May-Grünwald-Giemsa/Pappenheim stain; bone marrow aspirate smear.
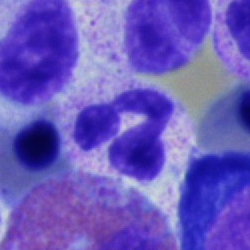

Q: What is shown here?
A: Neutrophil (segmented).